Bone marrow aspirate smear:
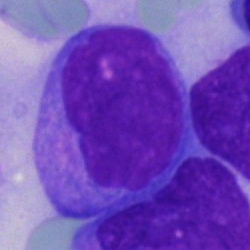

Classification — blast.